May-Grünwald-Giemsa stain · bone marrow smear
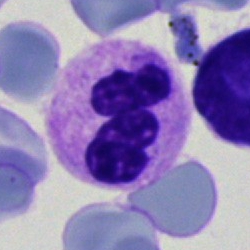

Morphology consistent with a polymorphonuclear neutrophil.